Bone marrow aspirate smear: 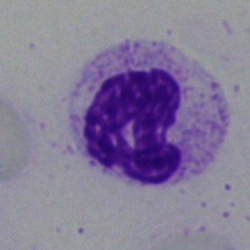 Specimen: bone marrow aspirate smear.
Classification: polymorphonuclear neutrophil.